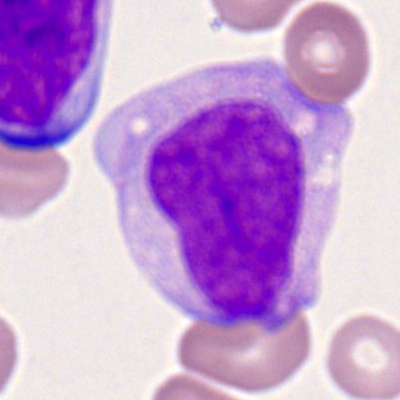

Showing a monocyte.